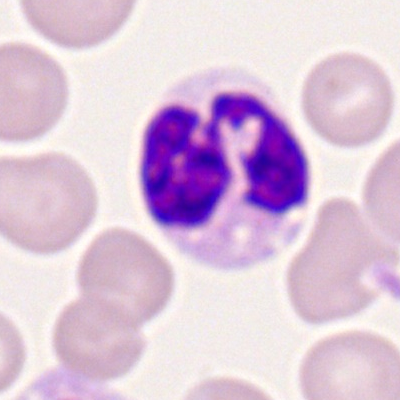

Q: What is the morphological classification of this cell?
A: A segmented neutrophil.